Bone marrow smear — 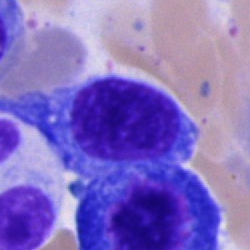

Cell — plasmacyte.